Field centered on one cell · peripheral blood film:
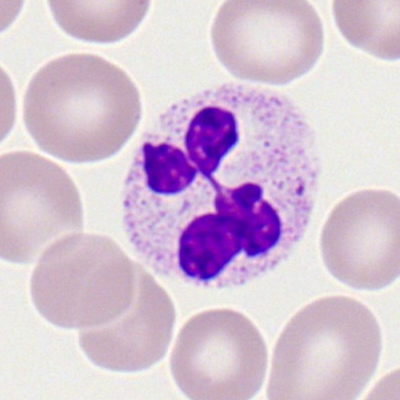 Q: What is shown here?
A: A segmented neutrophil.